Image size 250×250; MGG-stained; bone marrow smear
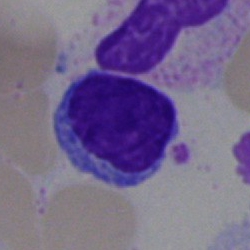

This is a lymphocyte.